Bone marrow smear; MGG-stained.
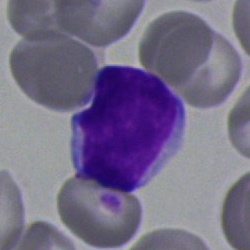

The cell shown is a lymphocyte.